Brightfield, 40× oil-immersion objective; bone marrow aspirate smear.
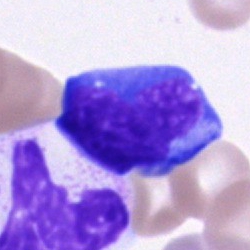

Cell type — unidentifiable cell.